Bone marrow aspirate smear — 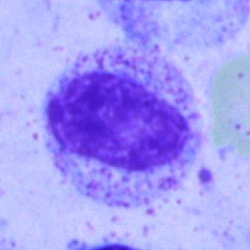
The cell shown is a myelocyte.